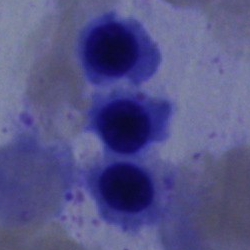

Q: What type of cell is this?
A: A nucleated red blood cell.